Bone marrow aspirate smear.
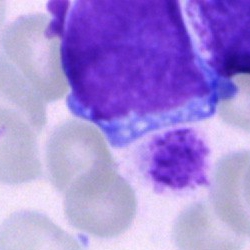Q: What type of cell is this?
A: A blast cell.